400×400 px; peripheral blood film:
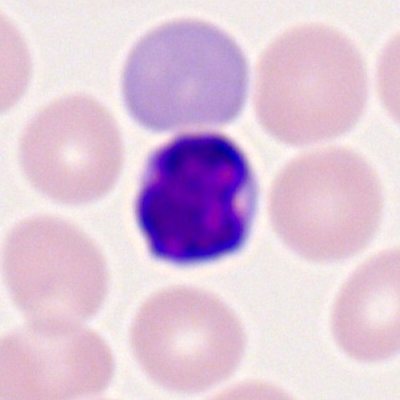Q: What is shown here?
A: This is a lymphocyte.